Bone marrow smear:
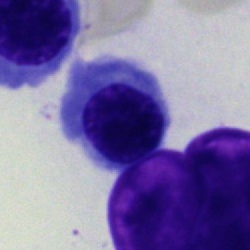
Morphological class: erythroblast.